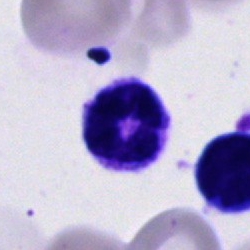
Cell = segmented neutrophil.